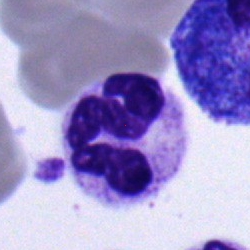 {"cell_type": "neutrophil (segmented)"}